250 by 250 pixels. Bone marrow smear.
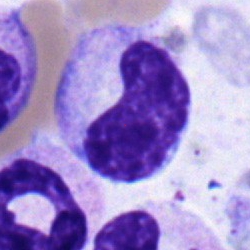

Cell type = metamyelocyte.